Bone marrow aspirate smear:
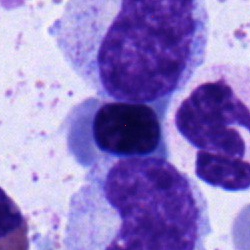
{"cell_type": "nucleated red blood cell", "lineage": "erythroid"}